Peripheral blood film
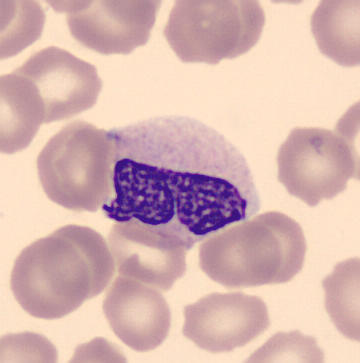Showing a metamyelocyte.